Bone marrow aspirate smear: 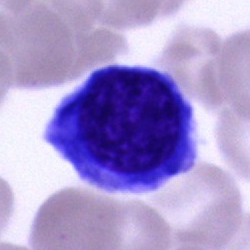
This is an erythroblast.